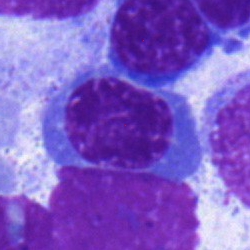
Specimen: bone marrow aspirate smear.
Cell: nucleated red cell.
Lineage: erythroid.